Bone marrow aspirate smear; cell of interest centered in the field: 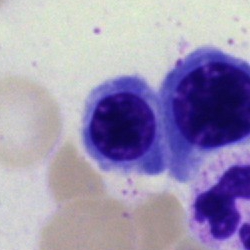
Specimen: bone marrow smear.
Cell: normoblast.
Lineage: erythroid.